Field centered on one cell; brightfield, 40× oil-immersion objective; bone marrow aspirate smear
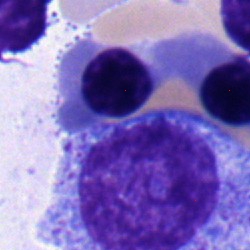Q: Which cell type is shown here?
A: Normoblast.